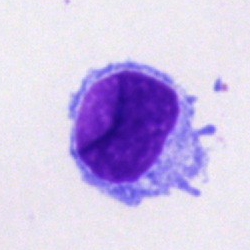
Specimen: bone marrow aspirate smear.
Morphological class: lymphocyte.